Bone marrow smear:
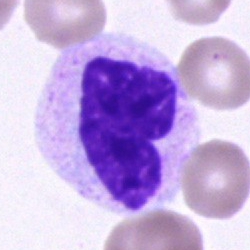Specimen: bone marrow smear.
Cell: unidentifiable cell.